Pappenheim-stained. Bone marrow smear: 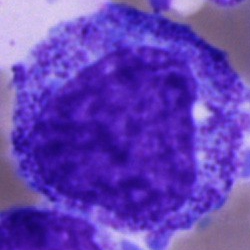

Morphology — promyelocyte.